40× oil immersion · bone marrow smear: 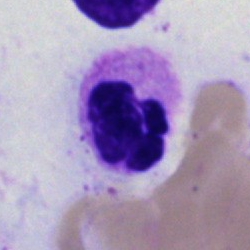 Impression → polymorphonuclear neutrophil.